Bone marrow smear. Pappenheim-stained
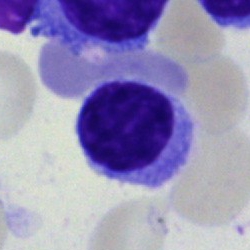

Cell = lymphocyte.